Bone marrow aspirate smear
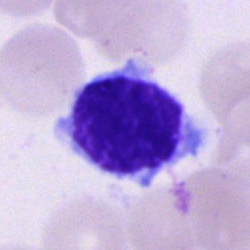 Lymphocyte.